Bone marrow smear: 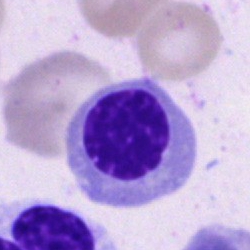

Q: Which cell type is shown here?
A: This is a nucleated red blood cell.